40× oil immersion; bone marrow smear; cell of interest centered in the field
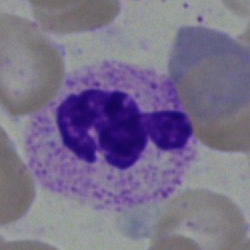Cell type — polymorphonuclear neutrophil.